Bone marrow smear:
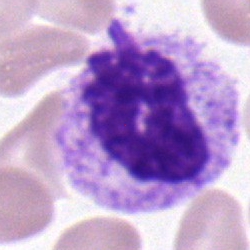

Cell = myelocyte.